Cell of interest centered in the field. Bone marrow aspirate smear:
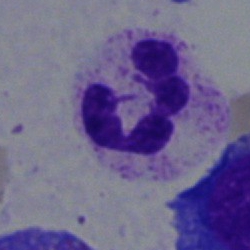

Morphology consistent with a neutrophil (segmented).